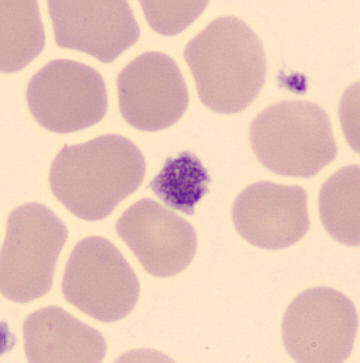
Classification — platelet (thrombocyte).

Image: Peripheral blood smear · image size 360×363.